Bone marrow aspirate smear:
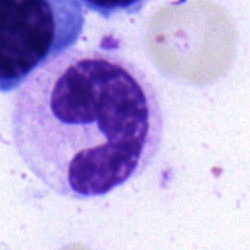
Cell type: band-form neutrophil.